Bone marrow aspirate smear — 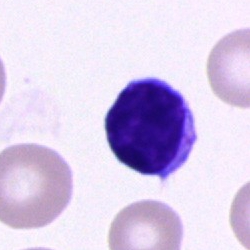
Specimen: bone marrow aspirate smear.
Classification: lymphocyte.
Lineage: lymphoid.